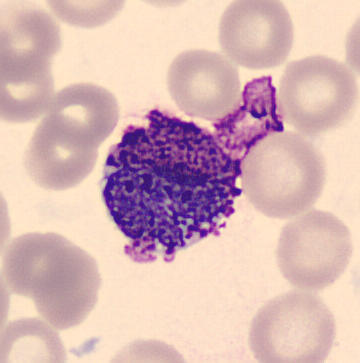

Peripheral blood smear.

The cell shown is a basophil.